Bone marrow smear: 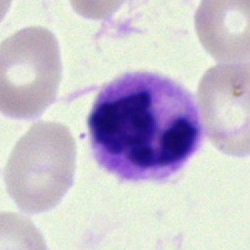
Specimen: bone marrow aspirate smear.
Classification: neutrophil (segmented).